Bone marrow aspirate smear; MGG-stained — 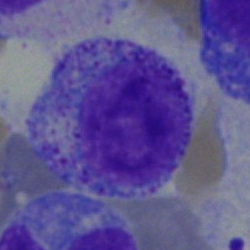 Cell = myelocyte.